250 by 250 pixels; bone marrow aspirate smear: 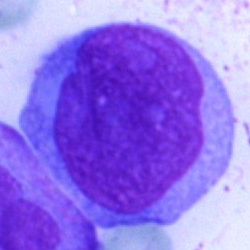

Showing a blast.